250 by 250 pixels · field centered on one cell · bone marrow aspirate smear
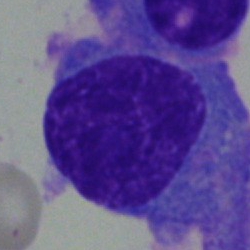 Showing a plasmacyte.